Bone marrow smear:
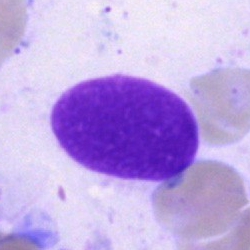Specimen: bone marrow aspirate smear.
Cell: artifact.